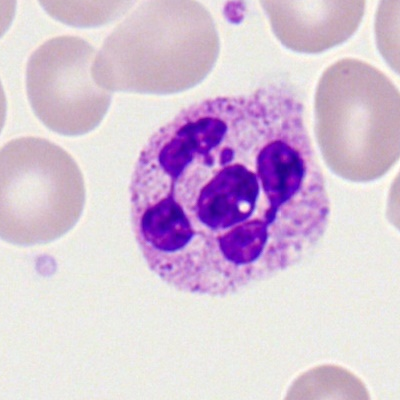 Cell type = segmented neutrophil.